Single-cell crop. Bone marrow aspirate smear. 250 by 250 pixels:
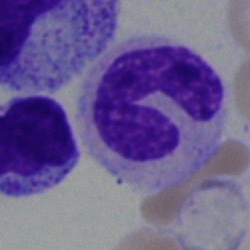 Q: What cell is this?
A: This is a band neutrophil.